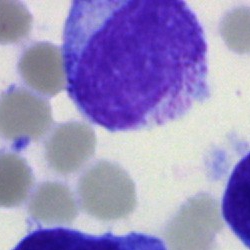Showing an artefact.